Bone marrow aspirate smear — 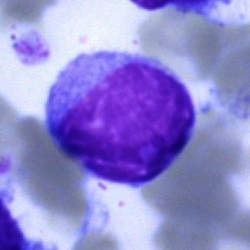 A lymphocyte (immature).